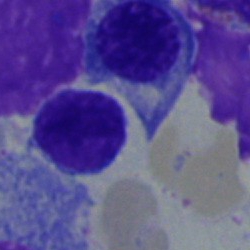

Q: What cell is this?
A: Lymphocyte.